Bone marrow smear — 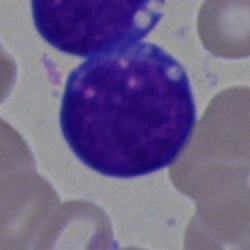
This is a blast cell.